Peripheral blood film. Cropped around one cell.
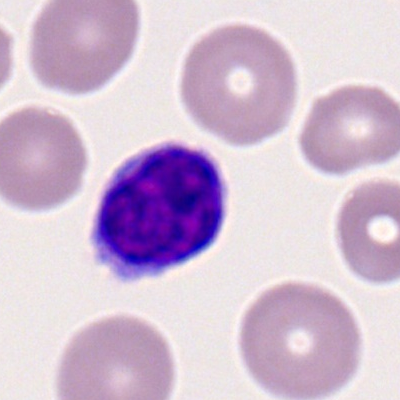

Classification = typical lymphocyte.